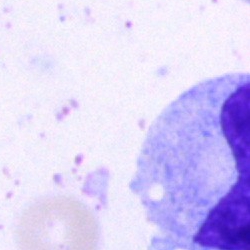

This is an artifact.